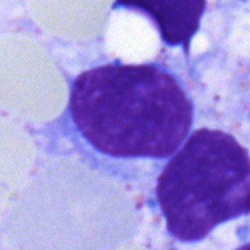
Q: What cell is this?
A: It is a lymphocyte.